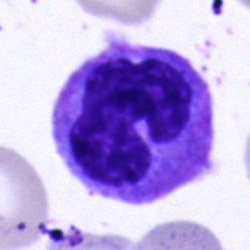
Specimen: bone marrow aspirate smear.
Morphological class: monocyte.